40× oil immersion · bone marrow aspirate smear.
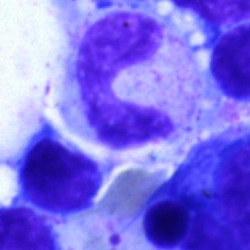

Cell = band-form neutrophil.